Bone marrow smear; 40× objective, oil immersion; cropped around one cell
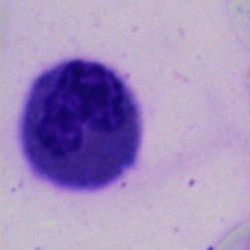 {"cell_type": "eosinophil", "lineage": "myeloid"}